Romanowsky stain. Peripheral blood smear.
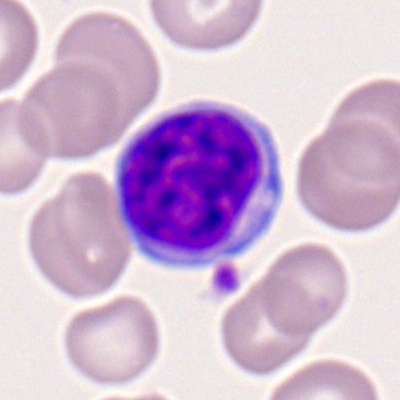

Morphology consistent with a typical lymphocyte.